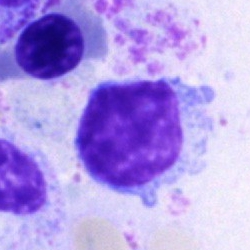The cell type is lymphocyte.